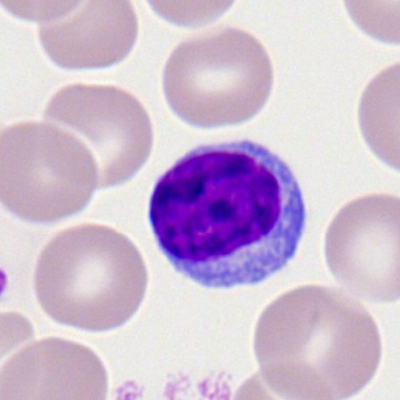

Impression → typical lymphocyte.